Bone marrow smear:
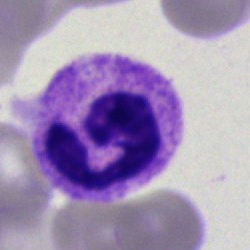Q: What cell is this?
A: This is a neutrophil (segmented).